Field centered on one cell · bone marrow smear.
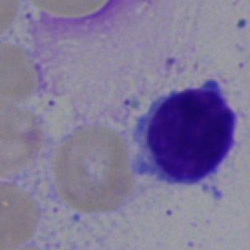 {"cell_type": "lymphocyte", "lineage": "lymphoid"}